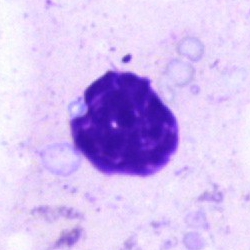 An artifact.